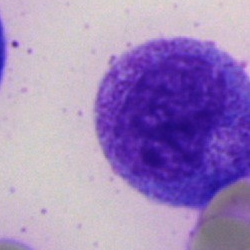
The cell shown is a myelocyte.